Bone marrow smear; field centered on one cell.
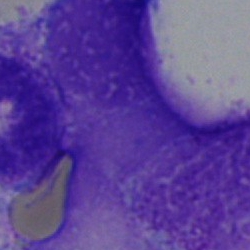
Q: What is shown here?
A: It is an artefact.